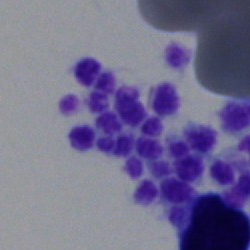
Artifact.